May-Grünwald-Giemsa/Pappenheim stain. Bone marrow aspirate smear:
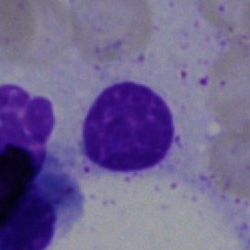Specimen: bone marrow aspirate smear.
Classification: lymphocyte.